Bone marrow aspirate smear:
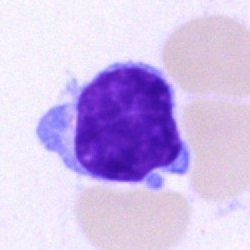Specimen: bone marrow smear.
Classification: lymphocyte.